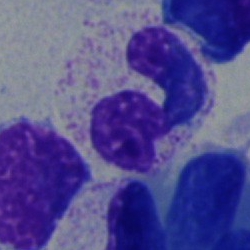

Cell type: neutrophil (segmented).